Bone marrow smear — 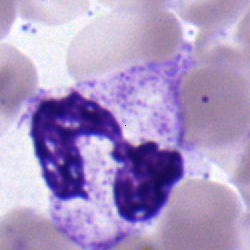 Morphology → neutrophil (segmented).